Bone marrow smear — 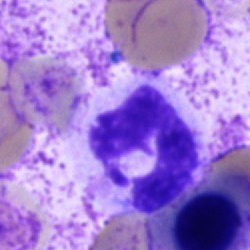

A segmented neutrophil.